Bone marrow aspirate smear:
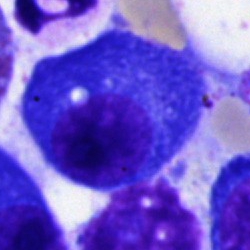Cell: plasmacyte.